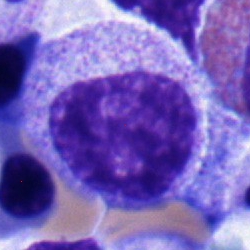 Impression — myelocyte.